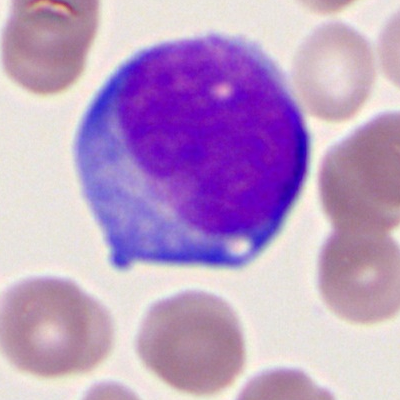

Morphology — myeloblast.